May-Grünwald-Giemsa stain; 250×250 px; bone marrow aspirate smear — 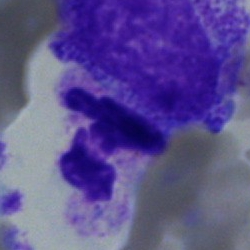Morphology consistent with a neutrophil (segmented).